Bone marrow aspirate smear; single-cell crop:
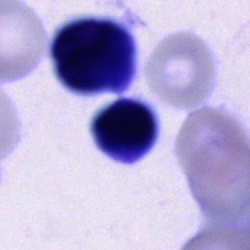Cell type = cell not matching the other categories.